Single-cell crop · bone marrow smear · brightfield, 40× oil-immersion objective
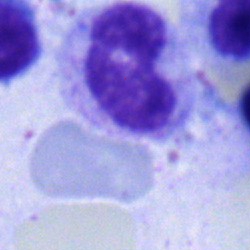Showing a metamyelocyte.